Brightfield, 40× oil-immersion objective. Field centered on one cell. Bone marrow aspirate smear
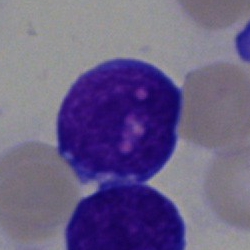

{"cell_type": "blast cell"}